Bone marrow aspirate smear:
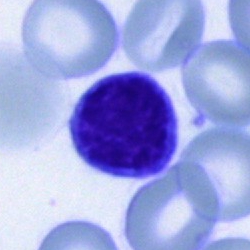 This is a lymphocyte.